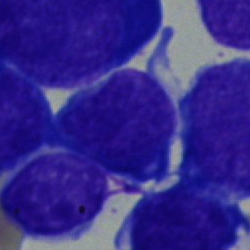
Cell: blast.